Bone marrow aspirate smear:
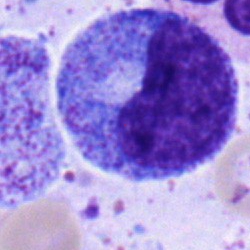
A progranulocyte.